Bone marrow smear. Brightfield, 40× oil-immersion objective. Cropped around one cell
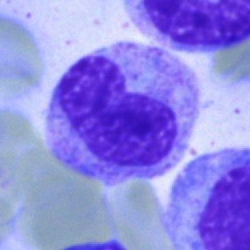

Showing a metamyelocyte.